Single-cell crop; bone marrow smear: 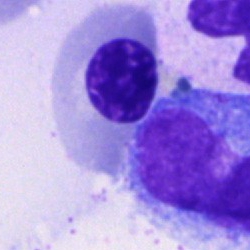The classification is erythroblast.